250×250 · bone marrow smear:
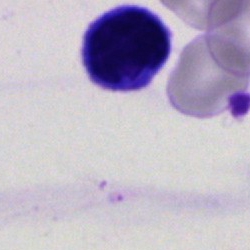Cell type — artefact.